May-Grünwald-Giemsa stain · field centered on one cell · bone marrow aspirate smear
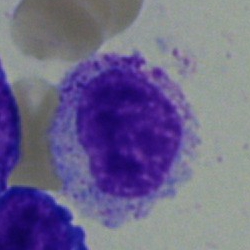 This is a myelocyte.